Peripheral blood smear — 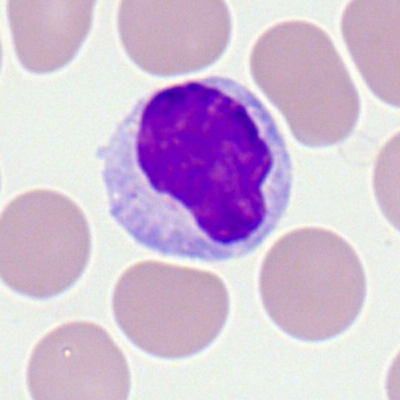

{"cell_type": "typical lymphocyte"}